Bone marrow aspirate smear: 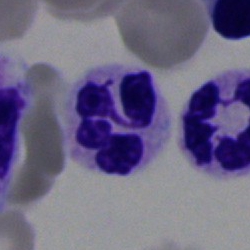
Q: Identify the cell.
A: This is a segmented neutrophil.